Image size 250×250 · bone marrow smear:
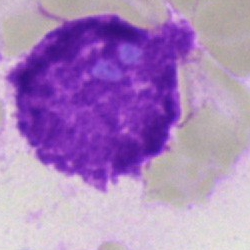
Classification = artefact.